Peripheral blood film:
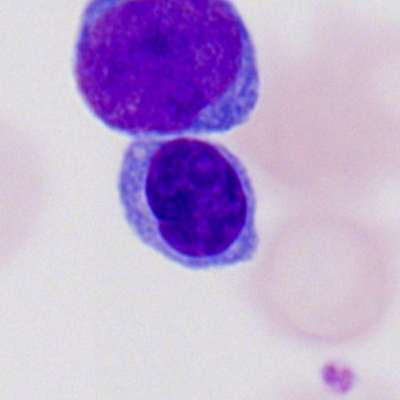Cell — lymphocyte.